Bone marrow smear
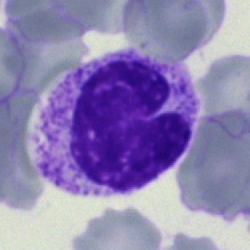
Specimen: bone marrow aspirate smear.
Classification: metamyelocyte.
Lineage: myeloid.